400×400. Romanowsky-type stain. Peripheral blood smear:
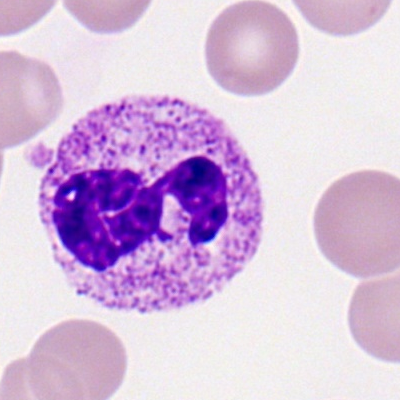

Morphology consistent with a neutrophil (segmented).